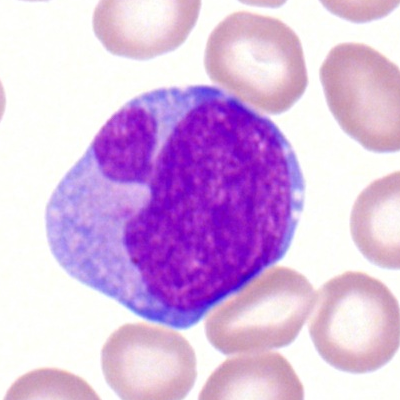

{"cell_type": "myeloid blast", "lineage": "myeloid"}